Cropped around one cell · bone marrow aspirate smear — 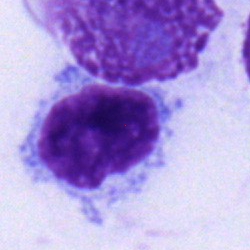
{"cell_type": "lymphocyte"}